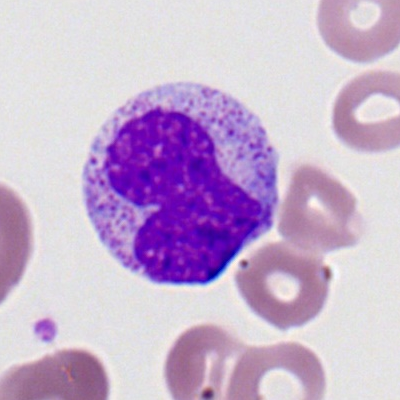Impression — monocyte.